Bone marrow aspirate smear.
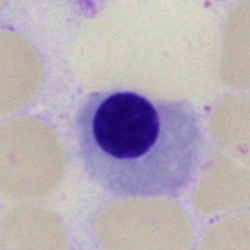

Cell: normoblast.